Brightfield microscopy, 40× oil immersion. Bone marrow aspirate smear. Pappenheim-stained:
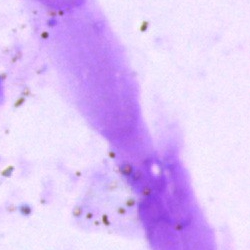 {"cell_type": "artifact"}